Bone marrow smear. Cell of interest centered in the field.
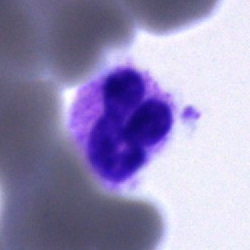
Classification = neutrophil (segmented).